Bone marrow aspirate smear
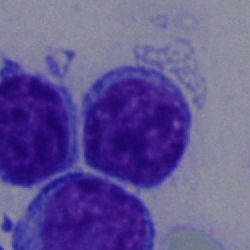

Morphological class = lymphocyte.